Bone marrow smear
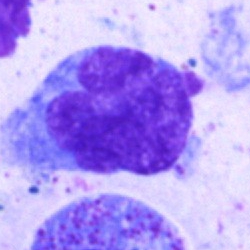
Specimen: bone marrow smear.
Cell: monocyte.
Lineage: myeloid.